Cell of interest centered in the field; bone marrow smear.
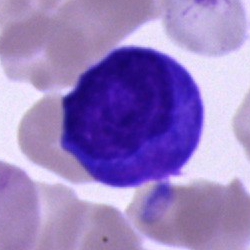
This is an artefact.